Bone marrow aspirate smear:
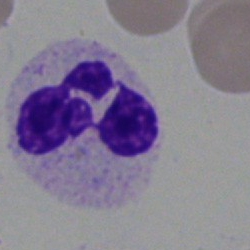

Morphology consistent with a segmented neutrophil.